40× objective, oil immersion · bone marrow aspirate smear
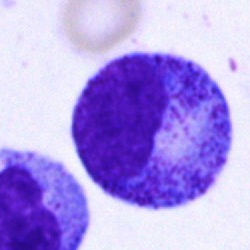 Cell — progranulocyte.